Field centered on one cell; peripheral blood film
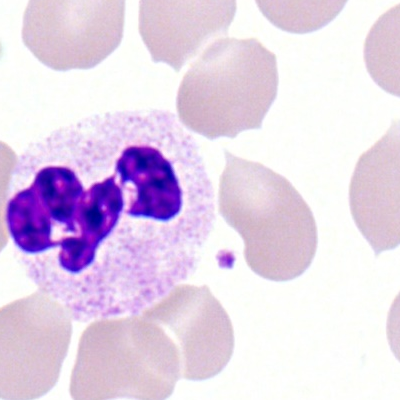 Specimen: peripheral blood film.
Cell type: neutrophil (segmented).
Lineage: myeloid.